Bone marrow smear:
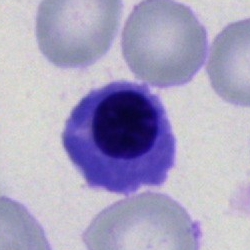

A nucleated red cell.